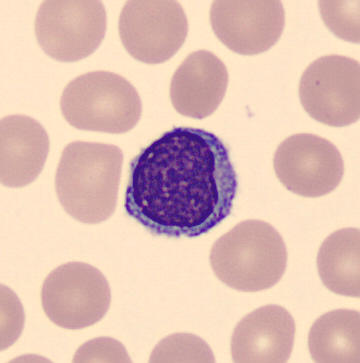 Specimen: peripheral blood film.
Morphological class: lymphocyte.